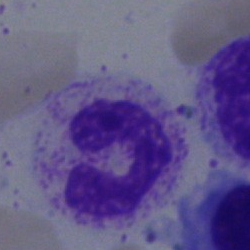Cell: polymorphonuclear neutrophil.